Bone marrow aspirate smear; 250×250:
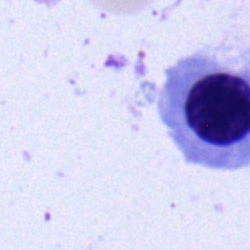Showing a normoblast.